Bone marrow aspirate smear.
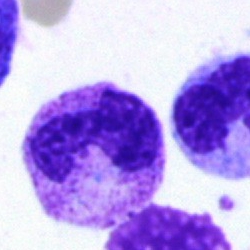 Q: What type of cell is this?
A: A polymorphonuclear neutrophil.